400×400 px; Romanowsky stain; peripheral blood smear: 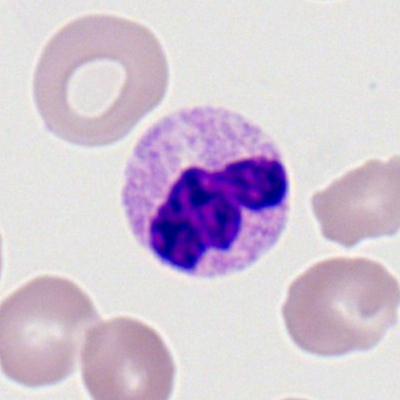

Q: What cell is this?
A: It is a neutrophil (segmented).